Bone marrow smear — 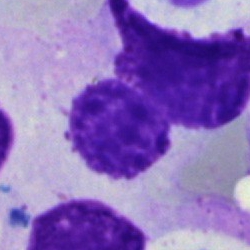 Morphology consistent with an artifact.